Bone marrow smear · May-Grünwald-Giemsa stain · 40× objective, oil immersion — 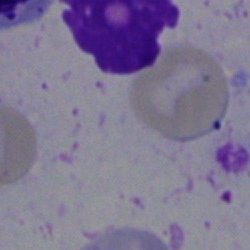
Morphology → artefact.